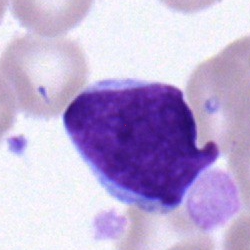
Impression — blast.